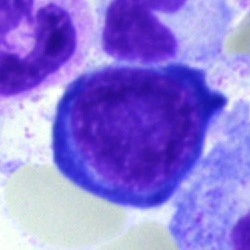
Impression → pronormoblast.